Peripheral blood film: 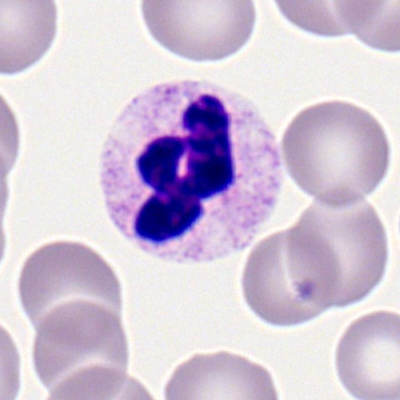 Q: What is shown here?
A: A segmented neutrophil.